Image size 250×250 · May-Grünwald-Giemsa stain · bone marrow aspirate smear
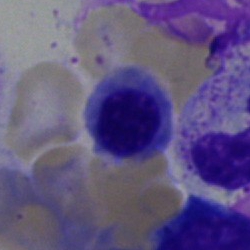A nucleated red blood cell.